Single-cell crop. Bone marrow aspirate smear:
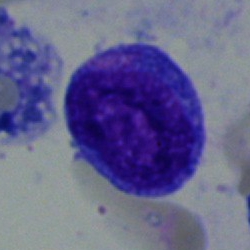
Showing a blast cell.